Bone marrow smear — 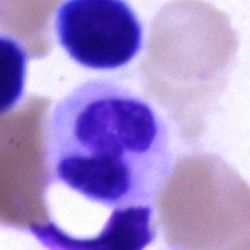

The cell type is neutrophil (segmented).